Bone marrow smear.
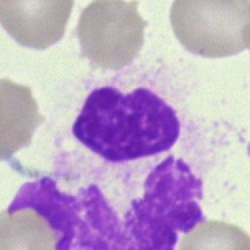Specimen: bone marrow smear.
Morphological class: artefact.